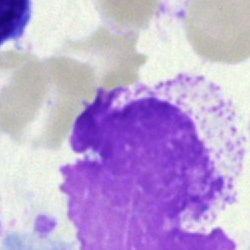Specimen: bone marrow smear.
Cell type: artefact.